May-Grünwald-Giemsa/Pappenheim stain · 250×250 · bone marrow aspirate smear — 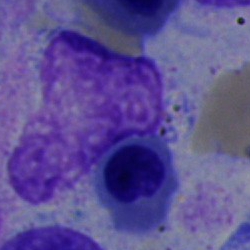This is a nucleated red cell.